Bone marrow aspirate smear. Brightfield microscopy, 40× oil immersion. Cell of interest centered in the field — 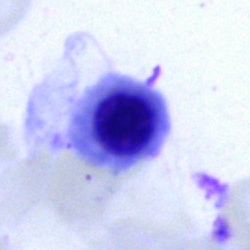

Cell — nucleated red blood cell.